Peripheral blood film; cropped around one cell.
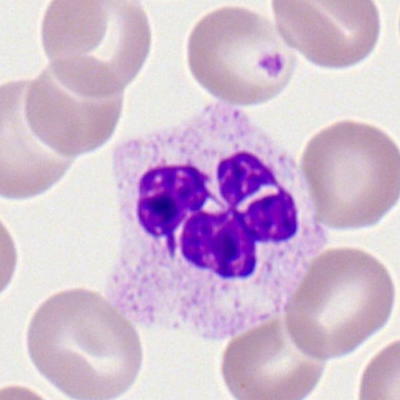 Morphology consistent with a segmented neutrophil.